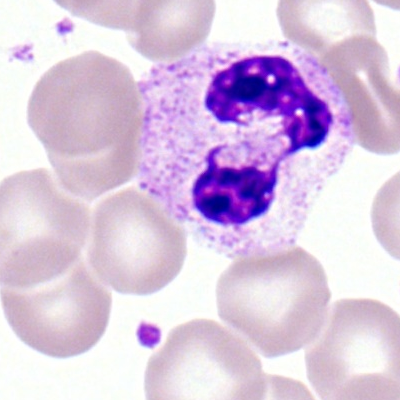 Cell — neutrophil (segmented).